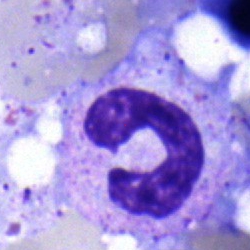

This is a band-form neutrophil.